Bone marrow smear; 40× oil immersion.
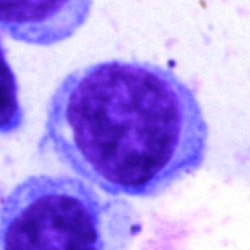
Q: What type of cell is this?
A: This is a lymphocyte.